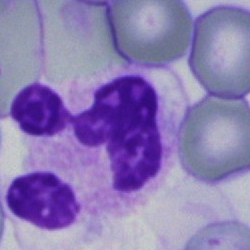 Q: Which cell type is shown here?
A: Neutrophil (segmented).